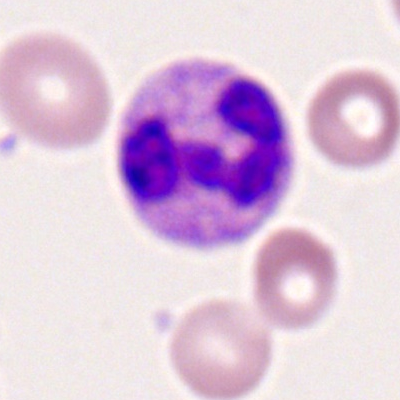Q: What is the morphological classification of this cell?
A: A segmented neutrophil.